Bone marrow aspirate smear; MGG-stained:
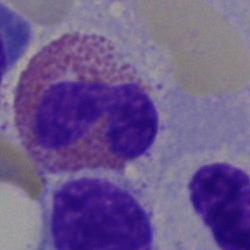This is an eosinophilic granulocyte.